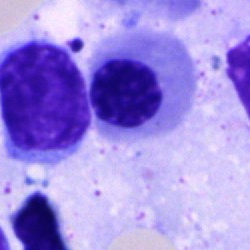 Impression → unidentifiable cell.